Cell of interest centered in the field · MGG-stained · bone marrow aspirate smear.
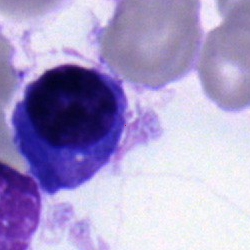 Cell type — plasma cell.